Bone marrow smear; MGG-stained — 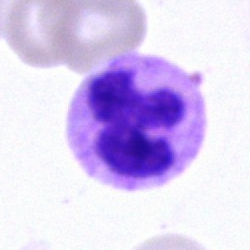This is a segmented neutrophil.